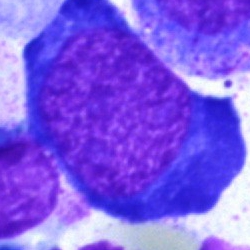

Q: Which cell type is shown here?
A: This is a proerythroblast.